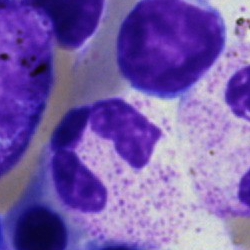
Classification — segmented neutrophil.